Brightfield microscopy, 40× oil immersion; bone marrow aspirate smear: 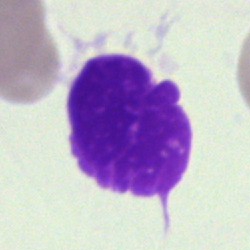 Artefact.